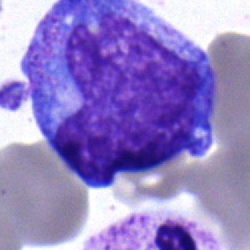

Specimen: bone marrow smear.
Morphological class: progranulocyte.